May-Grünwald-Giemsa/Pappenheim stain; bone marrow aspirate smear: 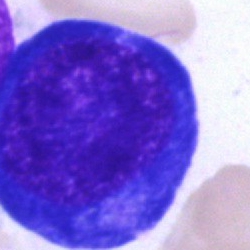
Cell — proerythroblast.